Bone marrow smear:
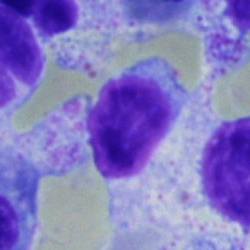

Q: Identify the cell.
A: A lymphocyte.